Bone marrow aspirate smear: 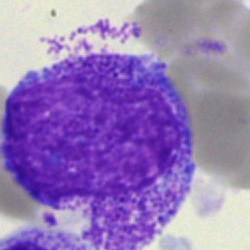
{"cell_type": "progranulocyte", "lineage": "myeloid"}